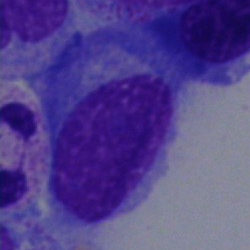 Bone marrow aspirate smear, cell at the center — plasmacyte.